Peripheral blood smear:
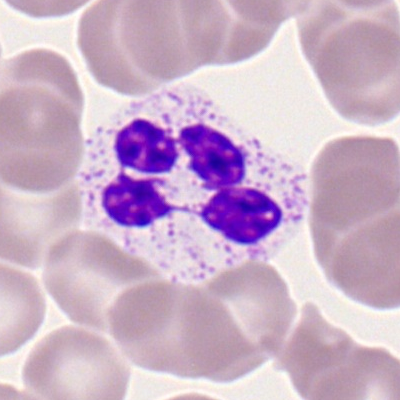

Morphological class: polymorphonuclear neutrophil.